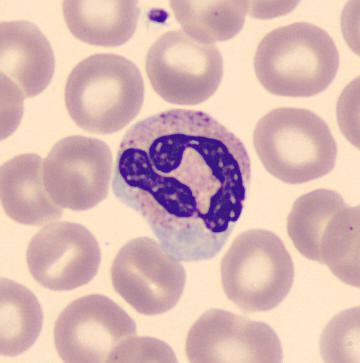

Cell at the center identified as a segmented neutrophil.
Preparation: Peripheral blood film; 360×363 px.